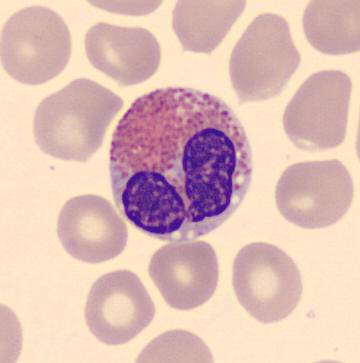
Peripheral blood film. Q: What is shown here?
A: An eosinophil.